Bone marrow aspirate smear · field centered on one cell
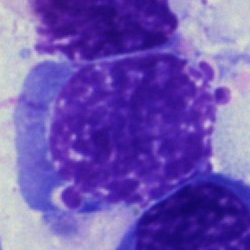

Impression → artifact.